Bone marrow smear · 250×250 px: 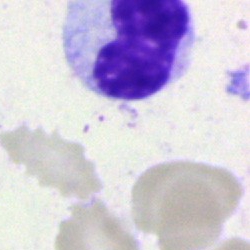This is a neutrophil (band).